Peripheral blood film — 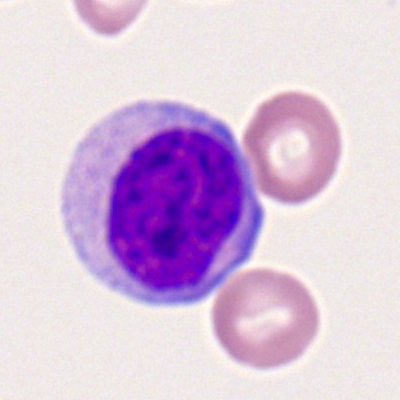

Cell — lymphocyte.